Bone marrow aspirate smear; field centered on one cell
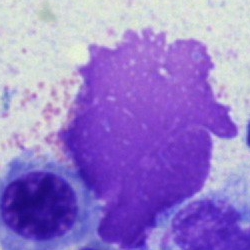Q: What is shown here?
A: Artifact.